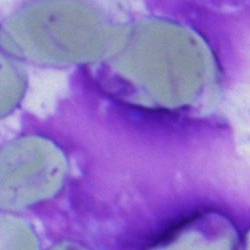 The classification is artefact.